400 by 400 pixels. Peripheral blood smear. 100× objective, oil immersion:
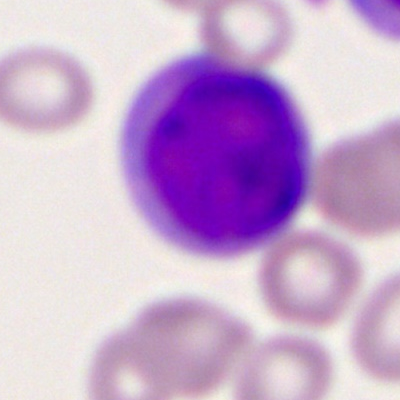
Q: What is shown here?
A: This is a myeloblast.